Cropped around one cell · bone marrow aspirate smear — 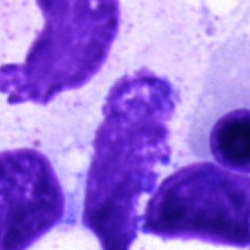

Showing an artefact.